Cropped around one cell; brightfield microscopy, 40× oil immersion; bone marrow aspirate smear — 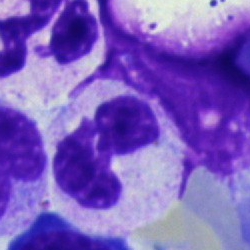

Morphological class — polymorphonuclear neutrophil.